May-Grünwald-Giemsa/Pappenheim stain; bone marrow smear
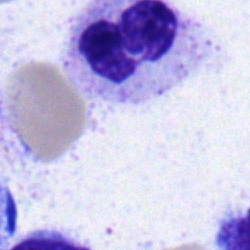 Cell at the center identified as a neutrophil (segmented).